Peripheral blood smear — 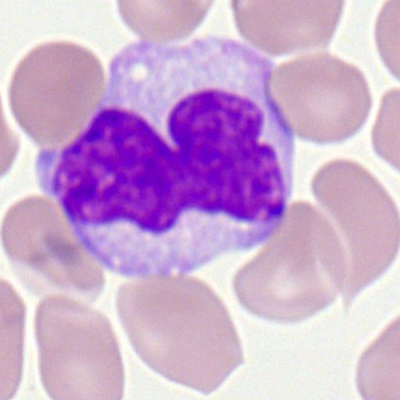

Cell at the center identified as a monocyte.